Bone marrow smear · brightfield, 40× oil-immersion objective — 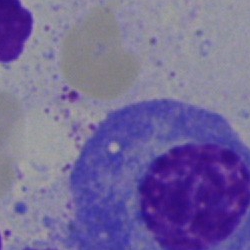 The cell shown is a plasmacyte.